250×250 px. Bone marrow aspirate smear. Single-cell crop.
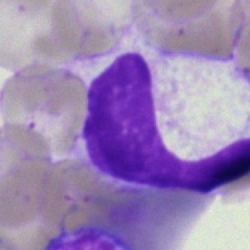
Morphology → artifact.